Bone marrow smear:
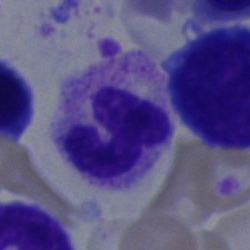 Specimen: bone marrow aspirate smear.
Cell: neutrophil (segmented).